40× objective, oil immersion. Bone marrow smear
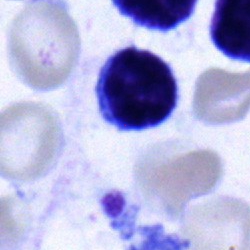 {"cell_type": "lymphocyte", "lineage": "lymphoid"}